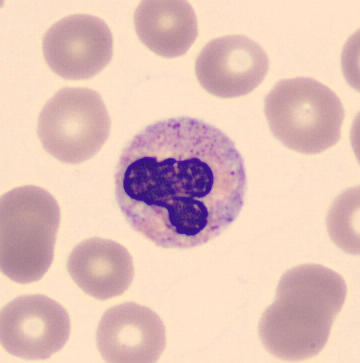
Q: What cell is this?
A: It is a band neutrophil.